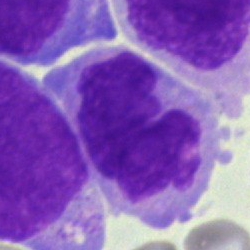
A monocyte.